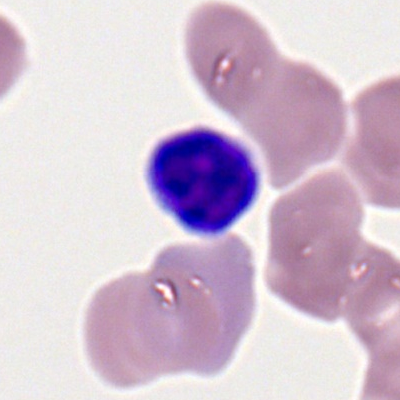

Q: Identify the cell.
A: A typical lymphocyte.